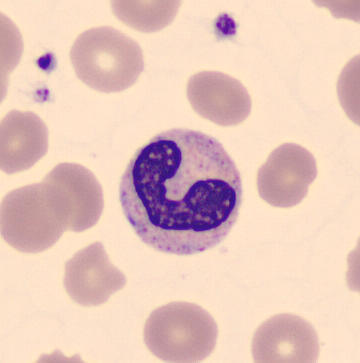 Morphological class: band neutrophil.